Bone marrow smear.
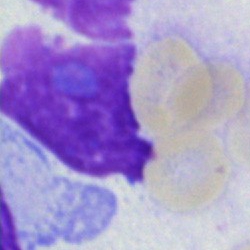Cell at the center identified as an artefact.